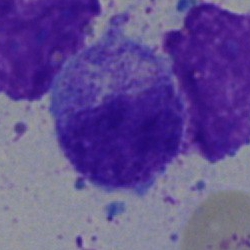 Morphology consistent with a myelocyte.